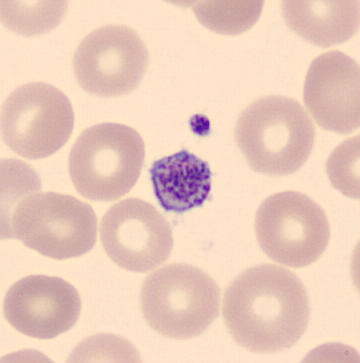 Morphology consistent with a platelet.